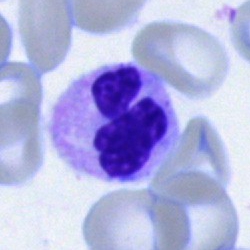Cell at the center identified as a neutrophil (segmented).